Bone marrow aspirate smear; Pappenheim-stained:
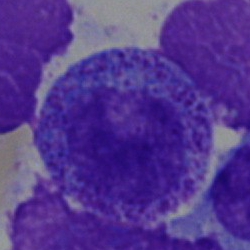
Impression — myelocyte.